Bone marrow aspirate smear · May-Grünwald-Giemsa/Pappenheim stain · cell of interest centered in the field:
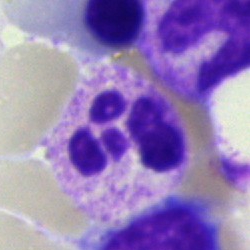 Q: What type of cell is this?
A: This is a neutrophil (segmented).